Bone marrow aspirate smear.
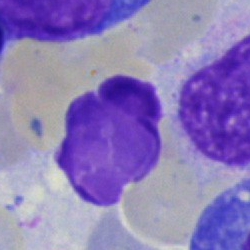

The classification is artifact.